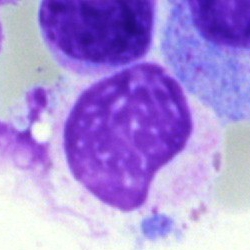 Impression → artefact.